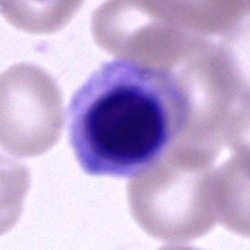

Specimen: bone marrow smear.
Cell type: unidentifiable cell.